Pappenheim-stained · brightfield, 40× oil-immersion objective · bone marrow aspirate smear — 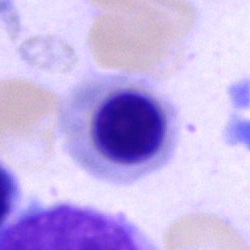Nucleated red cell.